Bone marrow aspirate smear
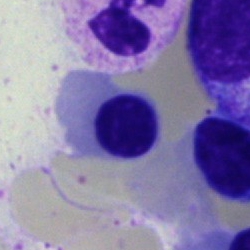Cell type — normoblast.